Bone marrow smear.
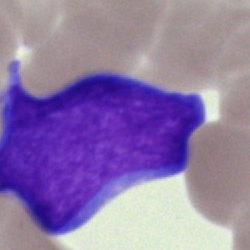 Morphology consistent with a blast.